Bone marrow aspirate smear: 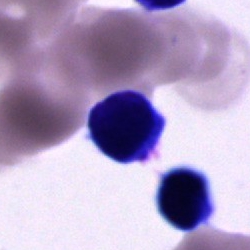

The cell type is unidentifiable cell.